40× objective, oil immersion; bone marrow smear — 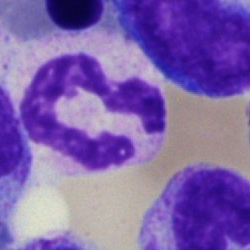

A polymorphonuclear neutrophil.